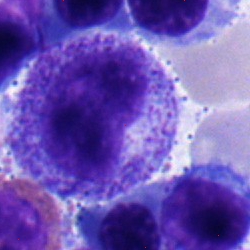

Q: Which cell type is shown here?
A: Promyelocyte.